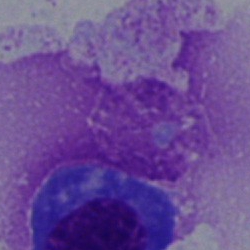 Cell — artifact.